Bone marrow smear.
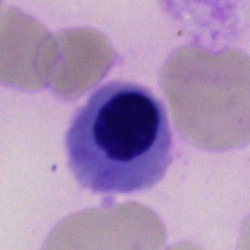Morphology → normoblast.